Brightfield, 40× oil-immersion objective; bone marrow aspirate smear; May-Grünwald-Giemsa stain:
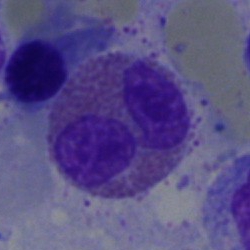An eosinophilic granulocyte.